Bone marrow aspirate smear: 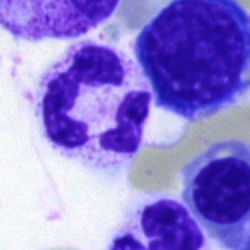 Classification = segmented neutrophil.